Bone marrow aspirate smear; May-Grünwald-Giemsa/Pappenheim stain: 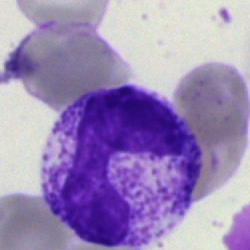

Showing a band-form neutrophil.